Bone marrow smear — 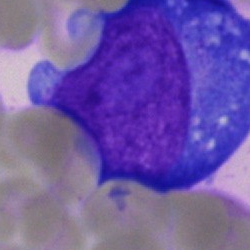 Showing a blast.